Bone marrow smear.
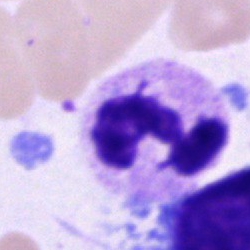Q: What type of cell is this?
A: Segmented neutrophil.